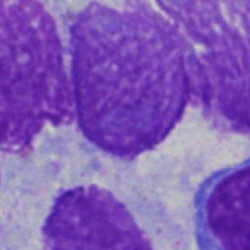

Bone marrow aspirate smear, cell at the center — artefact.